Image size 250×250. Bone marrow aspirate smear.
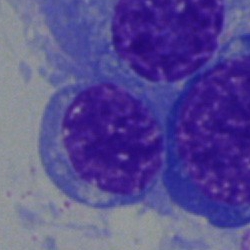Morphological class — nucleated red cell.